40× oil immersion · bone marrow smear · Pappenheim-stained.
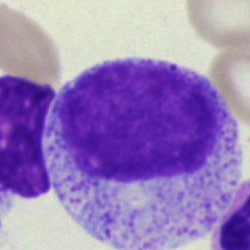

Q: Which cell type is shown here?
A: Progranulocyte.